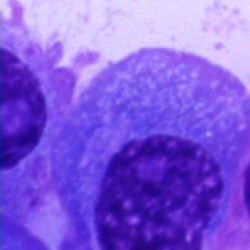
Q: What is shown here?
A: Plasma cell.